Bone marrow smear. Brightfield, 40× oil-immersion objective:
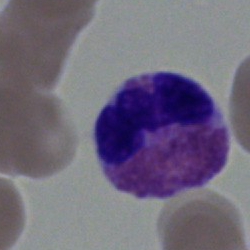
Showing an eosinophilic granulocyte.